Peripheral blood film
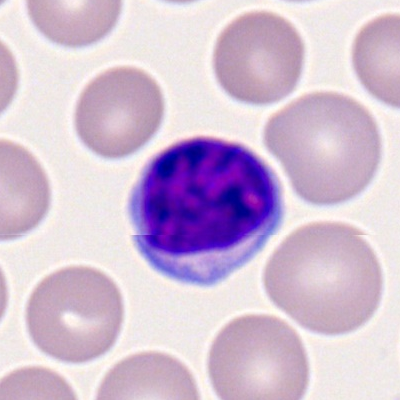 Morphological class = lymphocyte.